Bone marrow aspirate smear · brightfield, 40× oil-immersion objective
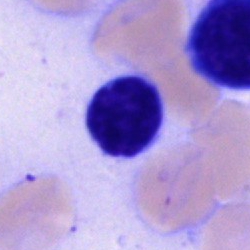
Q: What is shown here?
A: Lymphocyte.